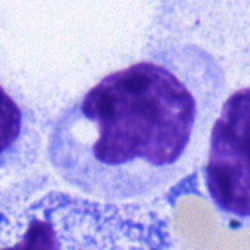Specimen: bone marrow aspirate smear.
Classification: monocyte.
Lineage: myeloid.